Bone marrow aspirate smear; 250×250 px; brightfield, 40× oil-immersion objective — 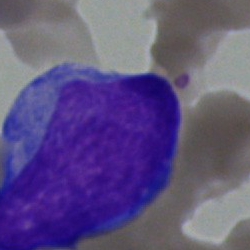 A blast cell.